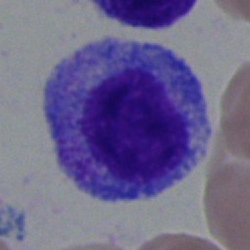
Myelocyte.